Bone marrow aspirate smear:
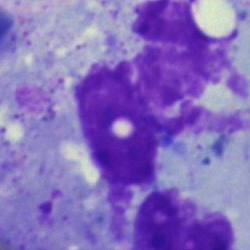 Specimen: bone marrow smear.
Morphological class: artifact.